Peripheral blood film:
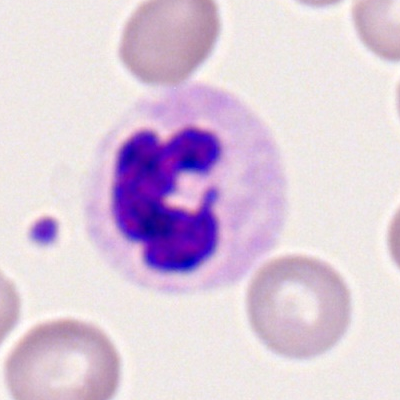 Q: What is the morphological classification of this cell?
A: It is a neutrophil (segmented).